Single-cell crop. Bone marrow smear
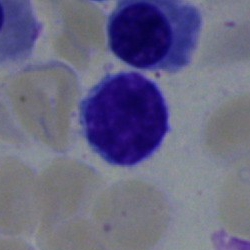 Morphological class: lymphocyte.